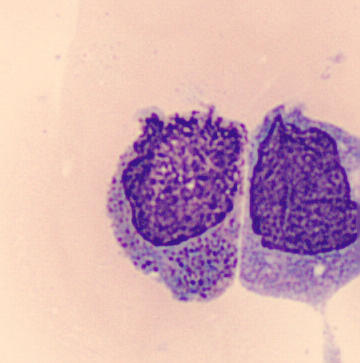
Q: What is shown here?
A: It is a promyelocyte.